Bone marrow smear
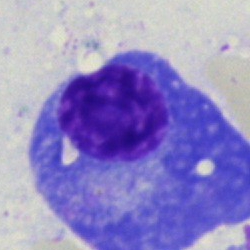Morphology consistent with a plasmacyte.